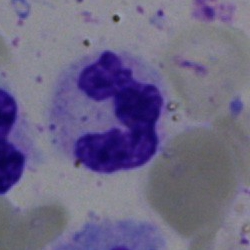

Specimen: bone marrow smear.
Morphological class: segmented neutrophil.
Lineage: myeloid.